May-Grünwald-Giemsa/Pappenheim stain · bone marrow aspirate smear: 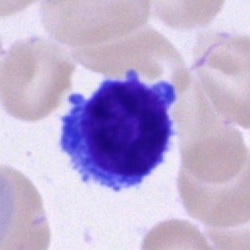
The cell shown is a lymphocyte.